Bone marrow smear
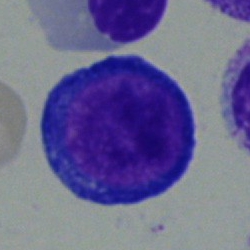 The cell shown is a proerythroblast.